Image size 250×250 · bone marrow aspirate smear.
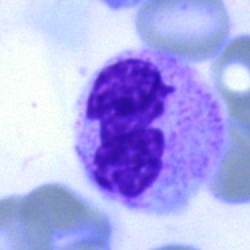 Cell at the center identified as a polymorphonuclear neutrophil.